Bone marrow aspirate smear; brightfield, 40× oil-immersion objective; 250×250 px
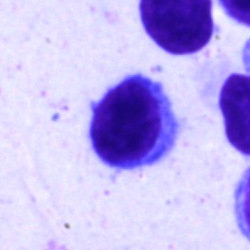

Impression — lymphocyte.